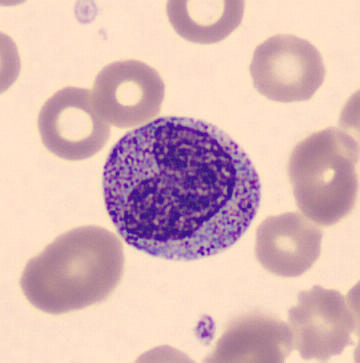
Cell = metamyelocyte.

Image: May-Grünwald-Giemsa-stained · 360 by 363 pixels · peripheral blood film.